Bone marrow smear. 40× objective, oil immersion. Pappenheim-stained
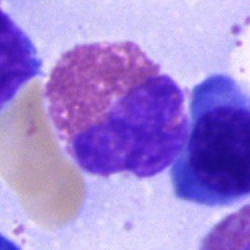
Q: What is the morphological classification of this cell?
A: An eosinophilic granulocyte.